Bone marrow aspirate smear.
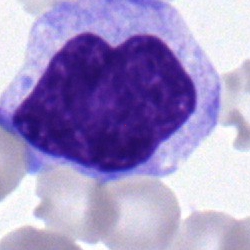This is a myelocyte.